Bone marrow aspirate smear. 40× oil immersion
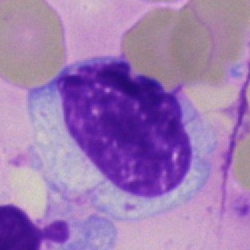 This is a lymphocyte.